Bone marrow aspirate smear:
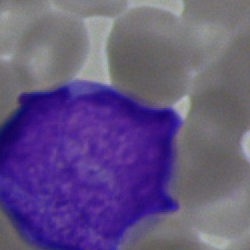 Q: Which cell type is shown here?
A: It is a blast.